Bone marrow smear — 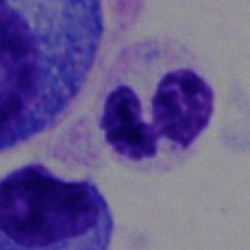
The cell type is neutrophil (segmented).